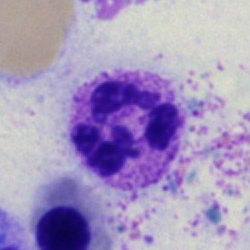 Bone marrow aspirate smear, cell at the center — segmented neutrophil.